Peripheral blood smear. 100× oil immersion, 14.14 px/µm — 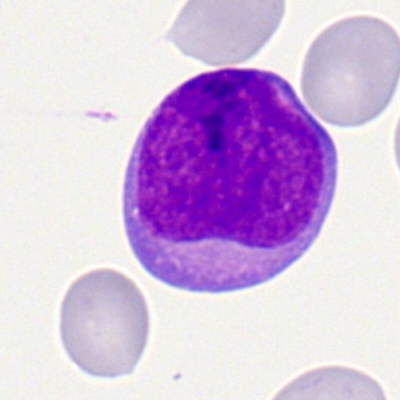This is a myeloblast.